Cropped around one cell · peripheral blood smear.
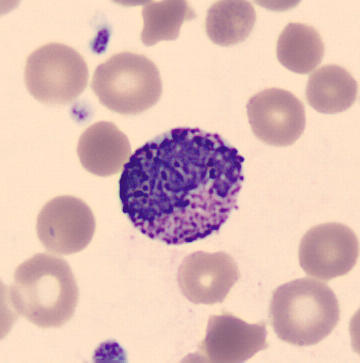
Specimen: peripheral blood film.
Cell: basophil.
Lineage: myeloid.